MGG-stained; 40× oil immersion; bone marrow smear — 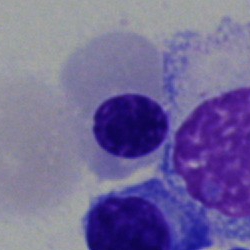 Impression → nucleated red cell.